Bone marrow smear.
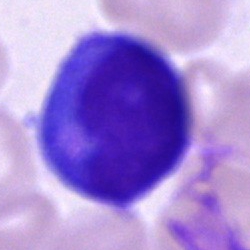Specimen: bone marrow aspirate smear.
Classification: unidentifiable cell.